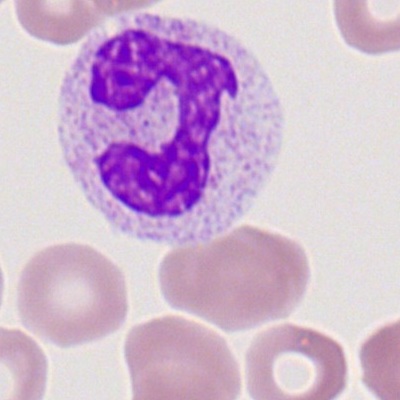Showing a neutrophil (segmented).